Bone marrow aspirate smear
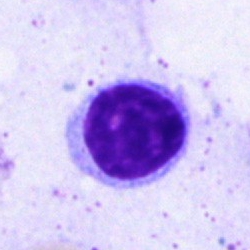
Showing a lymphocyte.